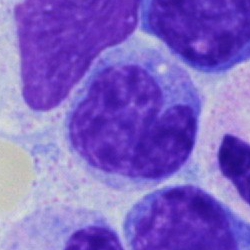 Q: Which cell type is shown here?
A: Monocyte.